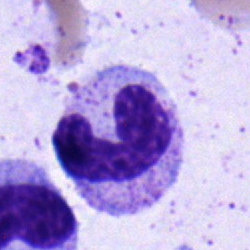

Q: What type of cell is this?
A: Band neutrophil.